Bone marrow aspirate smear.
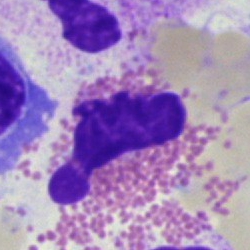

The cell is eosinophil.